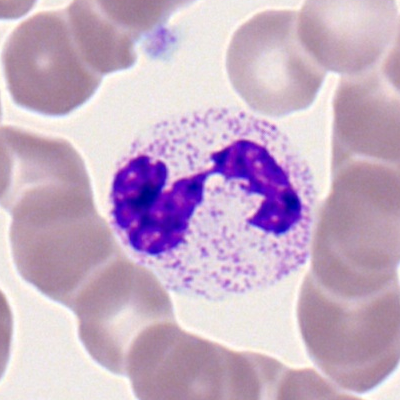
Impression → segmented neutrophil.